May-Grünwald-Giemsa stain. Bone marrow smear — 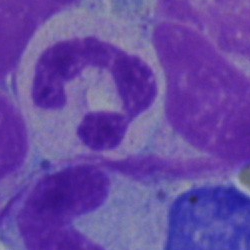The cell shown is a polymorphonuclear neutrophil.